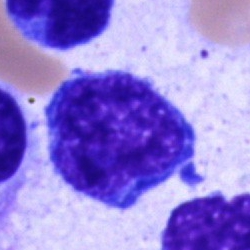 Impression — blast.